40× objective, oil immersion. Bone marrow aspirate smear — 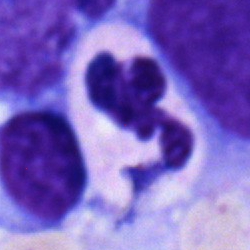

Q: What type of cell is this?
A: It is a segmented neutrophil.